Bone marrow aspirate smear. May-Grünwald-Giemsa/Pappenheim stain. Cell of interest centered in the field: 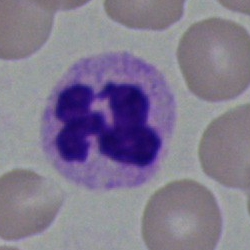

Morphology consistent with a neutrophil (segmented).